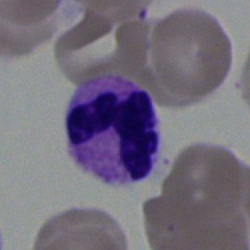Specimen: bone marrow smear.
Cell: neutrophil (segmented).
Lineage: myeloid.